Bone marrow smear:
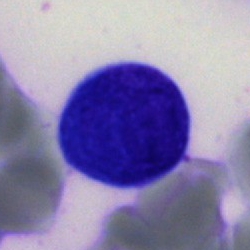

Q: What is the morphological classification of this cell?
A: This is an unidentifiable cell.